Bone marrow smear:
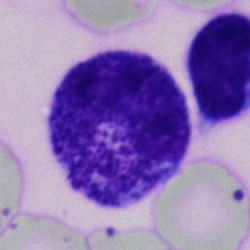

Promyelocyte.